Cell of interest centered in the field. Bone marrow aspirate smear
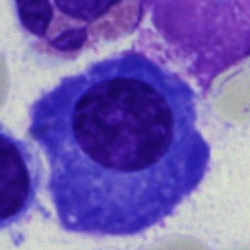 This is a plasmacyte.